Bone marrow smear · field centered on one cell
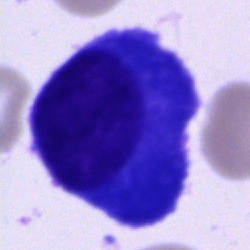 Cell at the center identified as a plasmacyte.